Cell of interest centered in the field · bone marrow aspirate smear — 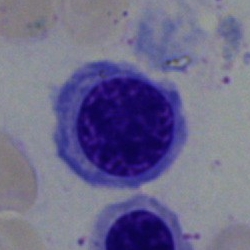

Classification = erythroblast.